Bone marrow aspirate smear; May-Grünwald-Giemsa/Pappenheim stain; single-cell crop
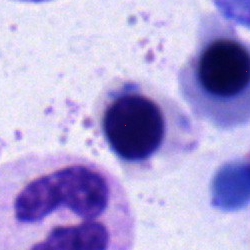
The morphological class is erythroblast.